Bone marrow smear
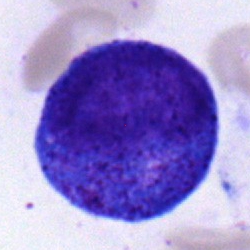 This is a progranulocyte.